Bone marrow aspirate smear — 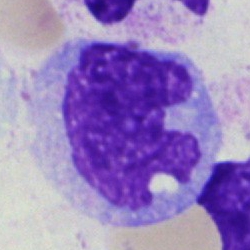
{"cell_type": "monocyte", "lineage": "myeloid"}